Bone marrow aspirate smear
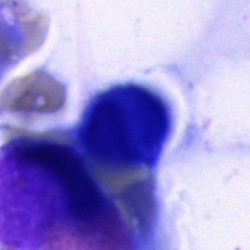Cell type: artefact.